Peripheral blood smear · single-cell crop — 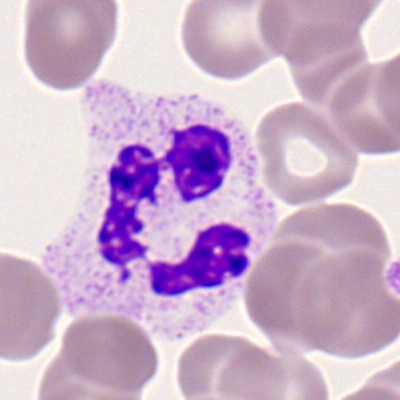

Morphological class = neutrophil (segmented).